Image size 400×400; peripheral blood film — 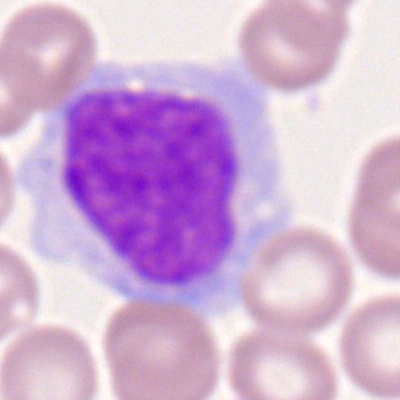

Cell at the center identified as a monocyte.